Bone marrow aspirate smear:
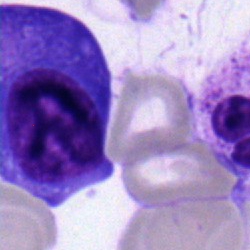Impression — plasmacyte.